Bone marrow aspirate smear.
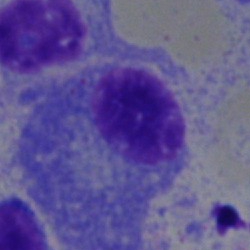
Classification: plasma cell.